Pappenheim-stained; bone marrow aspirate smear:
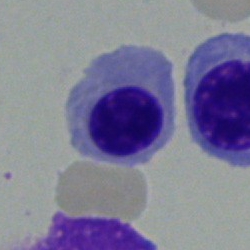
Q: What cell is this?
A: This is a nucleated red blood cell.